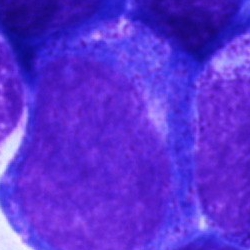Single-cell crop from a bone marrow smear: progranulocyte.